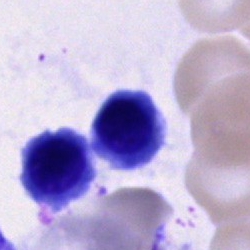Q: What cell is this?
A: An erythroblast.